Bone marrow smear · 250×250 px
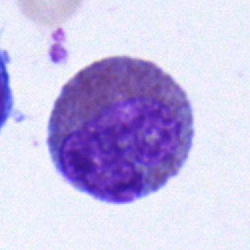Impression → eosinophil.